Bone marrow smear
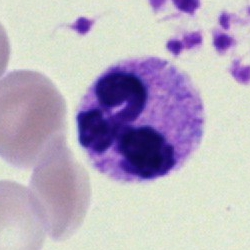 Q: Identify the cell.
A: A neutrophil (segmented).